40× objective, oil immersion; May-Grünwald-Giemsa stain; bone marrow smear:
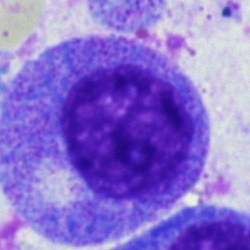

Cell type: progranulocyte.